Bone marrow aspirate smear. 250×250 — 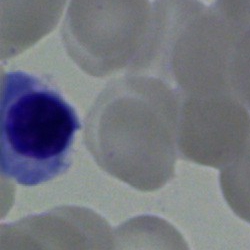
Morphology consistent with a nucleated red blood cell.